Bone marrow smear
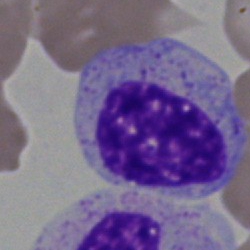 Impression → myelocyte.